Field centered on one cell · bone marrow smear — 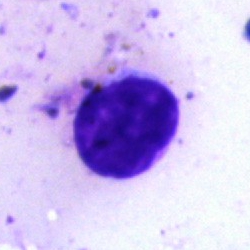

Morphology — artifact.